250 by 250 pixels. Field centered on one cell. Bone marrow smear — 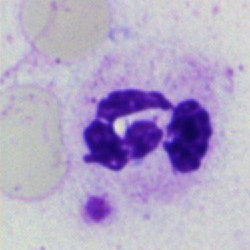 Q: What cell is this?
A: A segmented neutrophil.